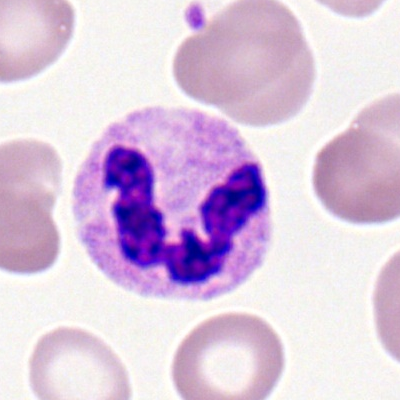Q: What type of cell is this?
A: Neutrophil (segmented).